May-Grünwald-Giemsa/Pappenheim stain; bone marrow aspirate smear: 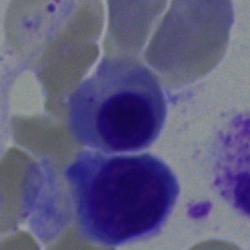 A nucleated red cell.